Bone marrow aspirate smear: 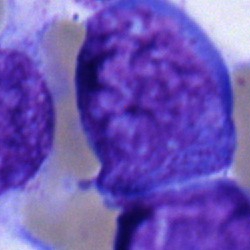 Impression — blast.